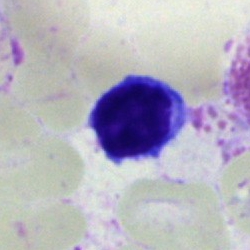

A lymphocyte.